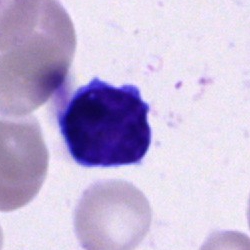Specimen: bone marrow smear.
Cell type: lymphocyte.